Bone marrow aspirate smear; May-Grünwald-Giemsa/Pappenheim stain — 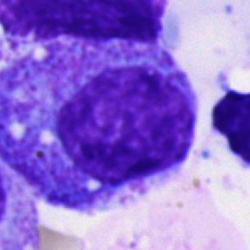
Morphology consistent with a progranulocyte.